400×400 px. Romanowsky stain. Peripheral blood film.
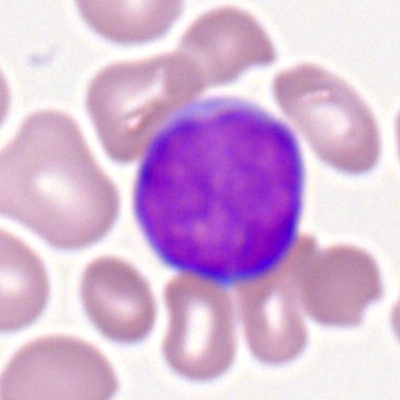
Cell type = myeloid blast.